Bone marrow aspirate smear.
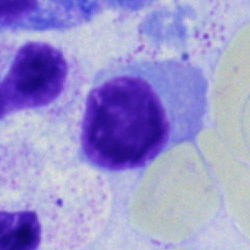 Erythroblast.